MGG stain. 360×363. Peripheral blood film
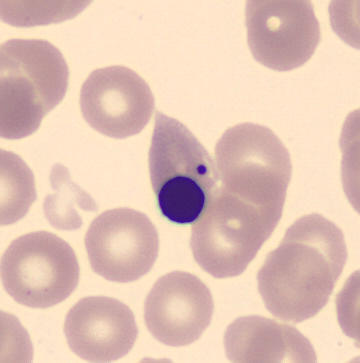
Q: What is the morphological classification of this cell?
A: A normoblast.